Bone marrow aspirate smear · Pappenheim-stained.
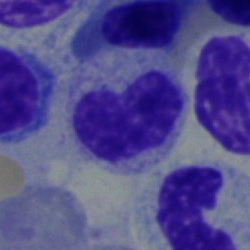 A metamyelocyte.